Bone marrow aspirate smear: 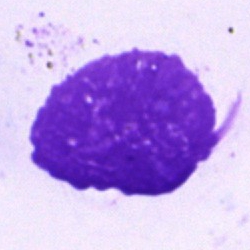
Cell at the center identified as an artefact.